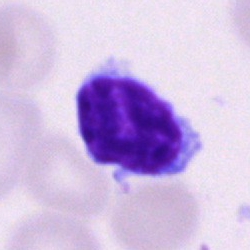 Impression — lymphocyte.